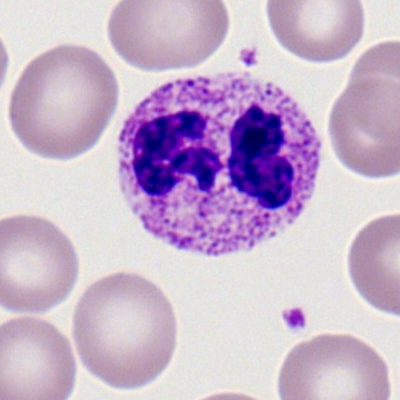Peripheral blood film, cell at the center — segmented neutrophil.